Bone marrow smear
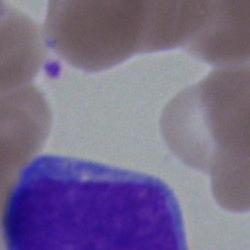{"cell_type": "blast"}